Peripheral blood smear · 400×400 px:
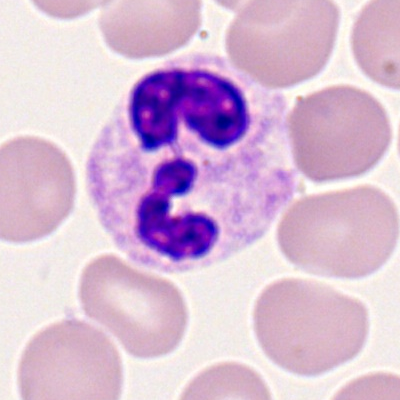

Specimen: peripheral blood film.
Morphological class: neutrophil (segmented).